Bone marrow smear.
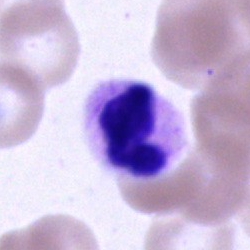
Q: Identify the cell.
A: It is a segmented neutrophil.